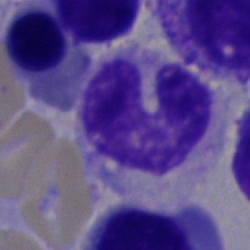A band-form neutrophil on a bone marrow smear.